Cell of interest centered in the field. Bone marrow aspirate smear.
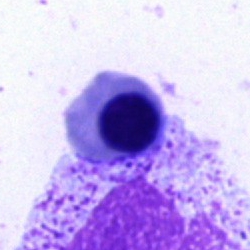
Specimen: bone marrow aspirate smear.
Cell type: normoblast.
Lineage: erythroid.